May-Grünwald-Giemsa stain; bone marrow smear.
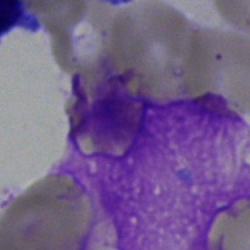Q: What is shown here?
A: It is an artifact.